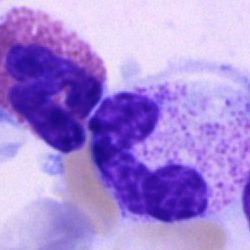 Bone marrow smear showing a neutrophil (segmented).